Bone marrow aspirate smear · cropped around one cell
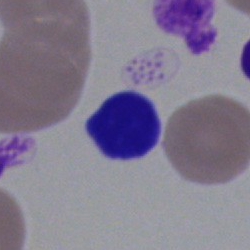 An artifact.